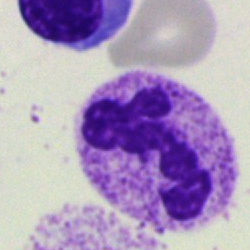The cell shown is a neutrophil (segmented).